Cell of interest centered in the field. Bone marrow aspirate smear: 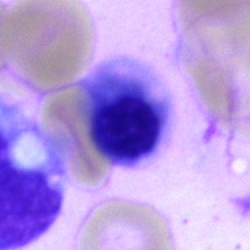
Cell = nucleated red cell.